Cell of interest centered in the field; bone marrow aspirate smear — 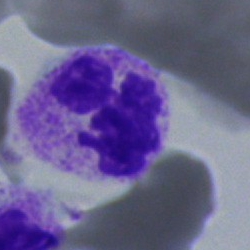 Cell at the center identified as a segmented neutrophil.